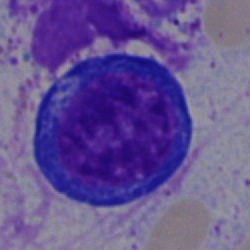Specimen: bone marrow aspirate smear.
Classification: proerythroblast.
Lineage: erythroid.